Bone marrow aspirate smear — 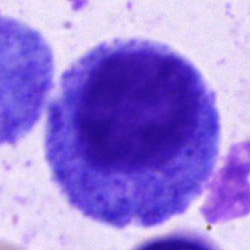

Showing a promyelocyte.